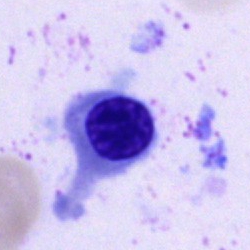 Cell at the center identified as an erythroblast.